Bone marrow smear: 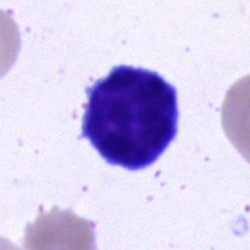Cell at the center identified as a lymphocyte.